Bone marrow aspirate smear: 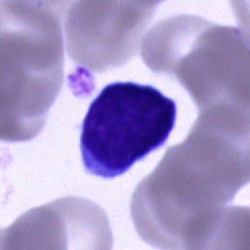 Q: Which cell type is shown here?
A: This is a lymphocyte.